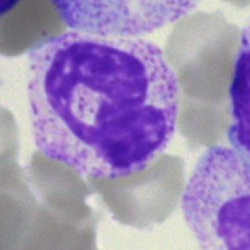
{"cell_type": "neutrophil (segmented)", "lineage": "myeloid"}